Bone marrow smear:
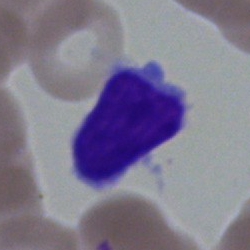
The classification is lymphocyte.